40× oil immersion; single-cell crop; bone marrow smear: 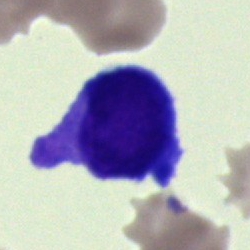
The classification is blast.